Bone marrow aspirate smear
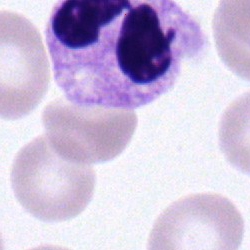

Q: What cell is this?
A: Neutrophil (segmented).